Bone marrow smear.
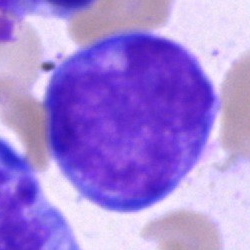Showing a blast.